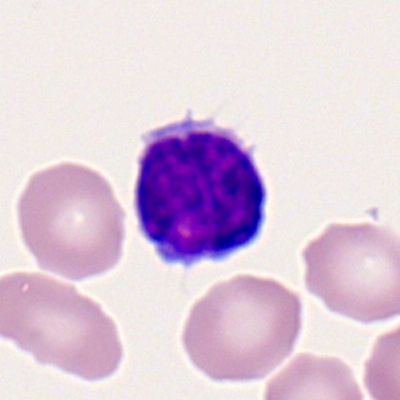 The morphological class is typical lymphocyte.